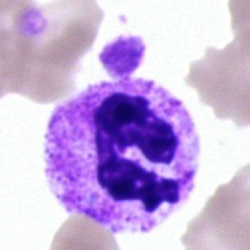

Showing a polymorphonuclear neutrophil.